Bone marrow smear. May-Grünwald-Giemsa stain. Image size 250×250 — 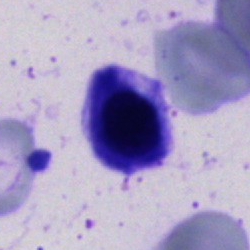Q: What cell is this?
A: It is a nucleated red cell.